40× objective, oil immersion; bone marrow aspirate smear; 250×250 px.
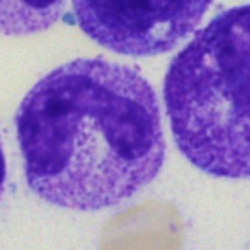

Classification — band-form neutrophil.